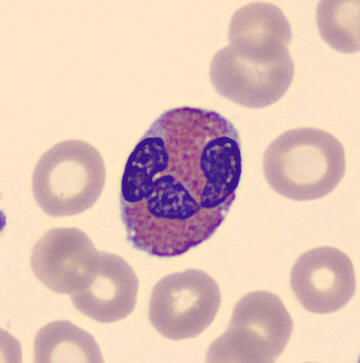Q: What is the morphological classification of this cell?
A: An eosinophilic granulocyte.